Peripheral blood smear:
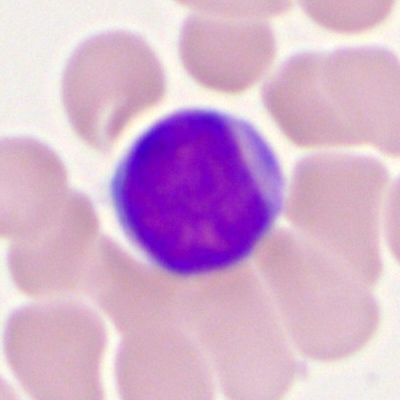 Morphology consistent with a myeloblast.